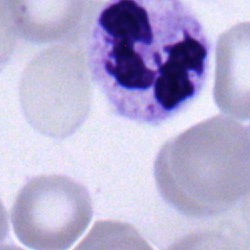Q: Which cell type is shown here?
A: Polymorphonuclear neutrophil.